Bone marrow smear · May-Grünwald-Giemsa stain
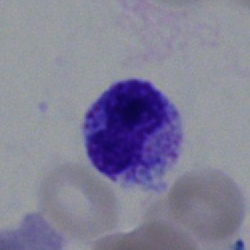 Morphology — band-form neutrophil.